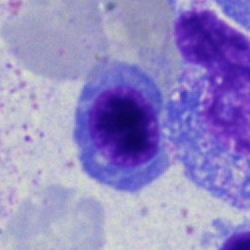This is an erythroblast.